Bone marrow aspirate smear · May-Grünwald-Giemsa stain · 250×250.
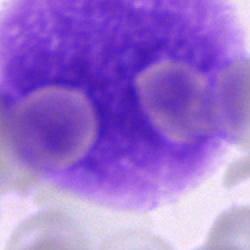

This is an artefact.